Peripheral blood smear. Brightfield, 100× oil-immersion objective. Image size 400×400: 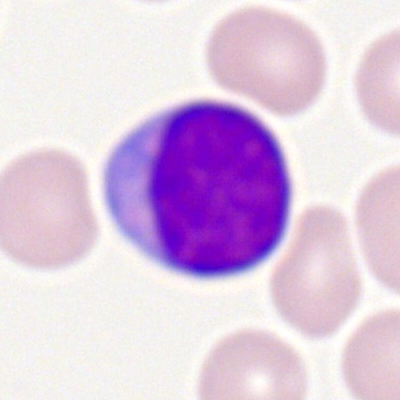 Specimen: peripheral blood smear.
Cell type: myeloblast.
Lineage: myeloid.